Field centered on one cell; bone marrow smear.
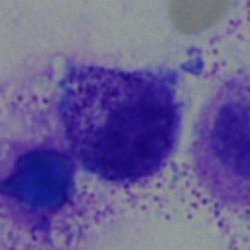
The cell shown is a myelocyte.